Bone marrow smear — 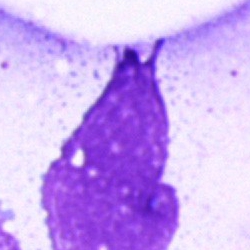

Specimen: bone marrow smear.
Cell: artifact.